Bone marrow aspirate smear.
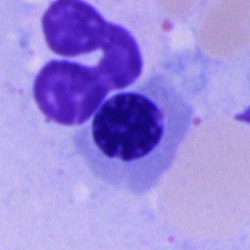Erythroblast.